Bone marrow aspirate smear
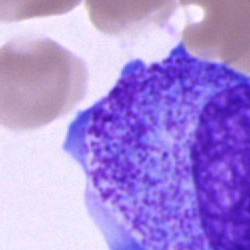

Specimen: bone marrow smear.
Cell: progranulocyte.